Bone marrow smear: 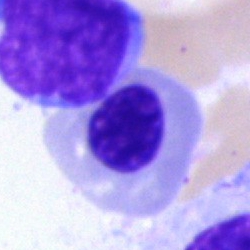
Morphological class = normoblast.